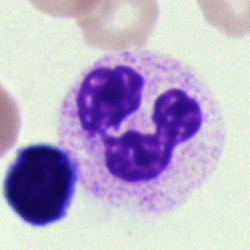
Q: What is the morphological classification of this cell?
A: It is a segmented neutrophil.